Bone marrow smear
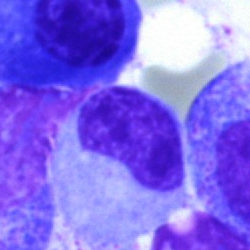 Q: Identify the cell.
A: Metamyelocyte.